Brightfield, 40× oil-immersion objective. MGG-stained. Bone marrow aspirate smear
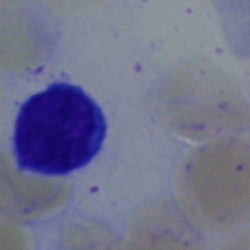Classification: lymphocyte.